Bone marrow aspirate smear
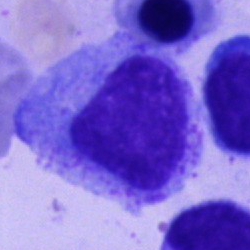Cell at the center identified as a progranulocyte.